250×250 · bone marrow aspirate smear · May-Grünwald-Giemsa/Pappenheim stain — 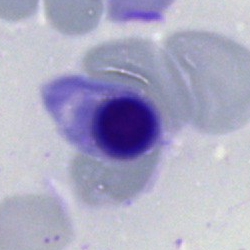

Specimen: bone marrow smear.
Cell: nucleated red blood cell.
Lineage: erythroid.